Bone marrow smear: 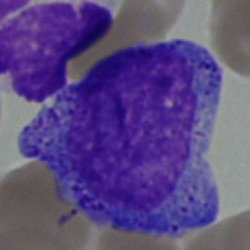 Classification — progranulocyte.